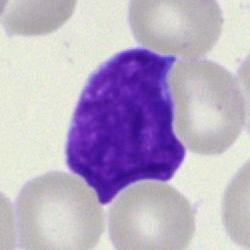Q: What is shown here?
A: This is a blast cell.